Bone marrow aspirate smear
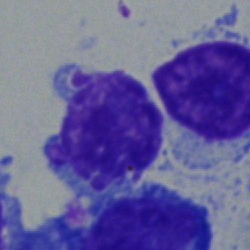 Q: Identify the cell.
A: Lymphocyte.